Cell of interest centered in the field; 250×250 px; bone marrow smear: 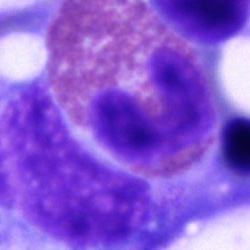
Q: Identify the cell.
A: This is an eosinophilic granulocyte.